Peripheral blood film
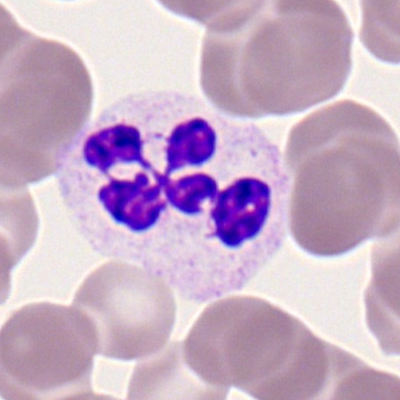

Cell at the center identified as a polymorphonuclear neutrophil.